Image size 250×250. Bone marrow aspirate smear. Brightfield, 40× oil-immersion objective:
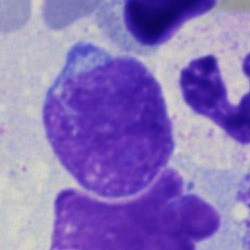
Q: What type of cell is this?
A: It is a blast.